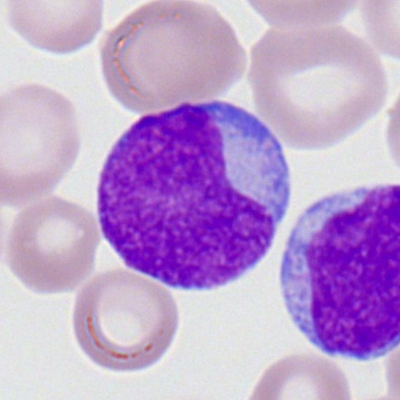 A myeloid blast on a peripheral blood smear.